Bone marrow smear:
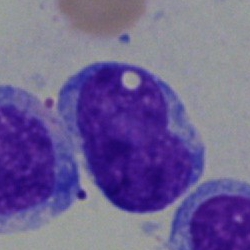
Specimen: bone marrow aspirate smear.
Cell: blast.